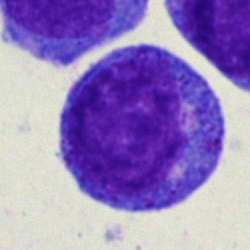The morphological class is progranulocyte.